Bone marrow smear · brightfield microscopy, 40× oil immersion · May-Grünwald-Giemsa stain.
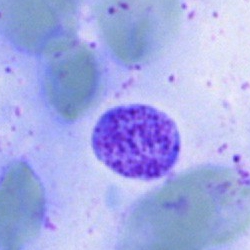Q: What is shown here?
A: It is an artefact.